Bone marrow smear:
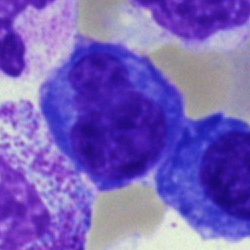Q: Identify the cell.
A: A plasmacyte.